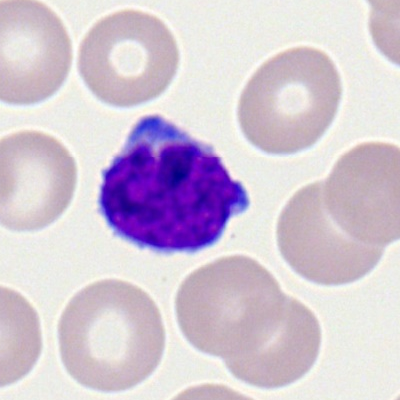
Cell = lymphocyte.